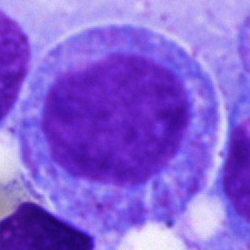 Specimen: bone marrow aspirate smear.
Cell type: promyelocyte.